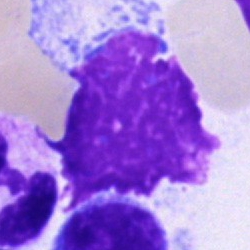Q: What is shown here?
A: An artefact.